Brightfield microscopy, 40× oil immersion · bone marrow smear · MGG-stained: 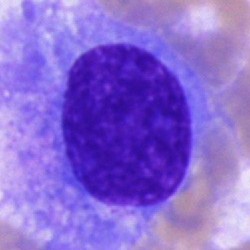The cell shown is a plasmacyte.